Bone marrow aspirate smear.
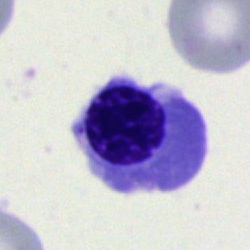This is a normoblast.